Single-cell crop · brightfield, 40× oil-immersion objective · bone marrow aspirate smear — 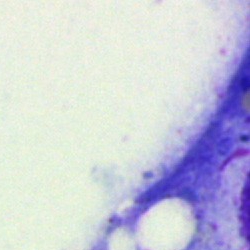

Specimen: bone marrow aspirate smear.
Cell type: artifact.